Cell of interest centered in the field; peripheral blood smear
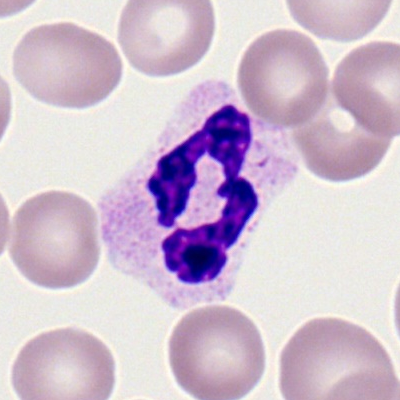
Morphology consistent with a polymorphonuclear neutrophil.